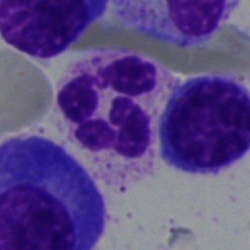
Q: Which cell type is shown here?
A: This is a polymorphonuclear neutrophil.